Bone marrow aspirate smear
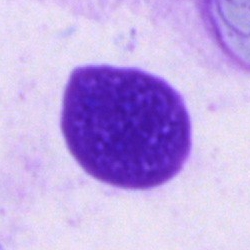Q: What is shown here?
A: It is an artefact.